Bone marrow aspirate smear — 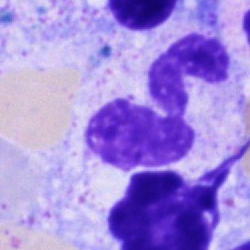Morphological class — segmented neutrophil.